Bone marrow aspirate smear — 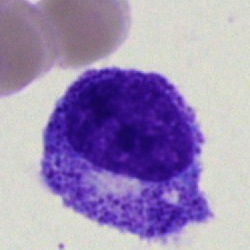 Specimen: bone marrow aspirate smear.
Morphological class: myelocyte.